Bone marrow smear
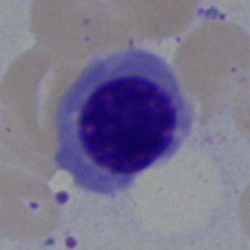
Showing a nucleated red blood cell.